Bone marrow smear. Brightfield microscopy, 40× oil immersion:
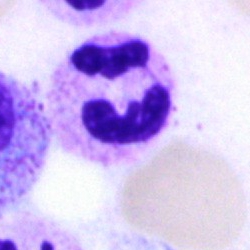Morphological class: segmented neutrophil.